40× objective, oil immersion. Bone marrow aspirate smear:
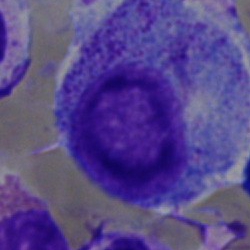 This is a promyelocyte.